Bone marrow smear:
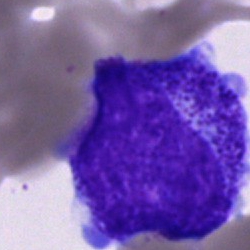The cell shown is a promyelocyte.